100× oil immersion · peripheral blood smear:
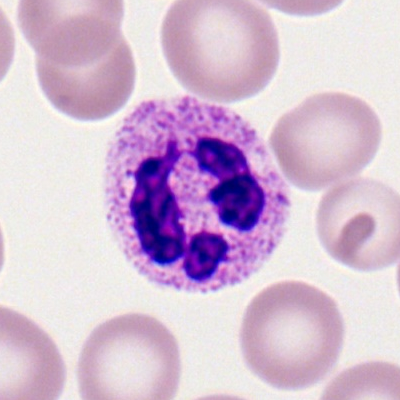Specimen: peripheral blood film.
Cell type: polymorphonuclear neutrophil.
Lineage: myeloid.